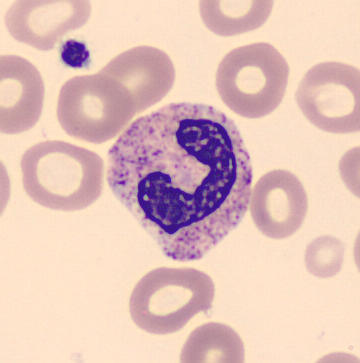Specimen: peripheral blood film.
Cell: neutrophil (band).
Lineage: myeloid.